250×250 · bone marrow smear:
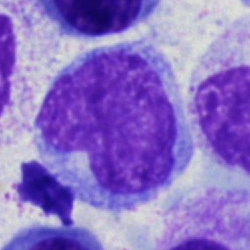
Q: Identify the cell.
A: This is a monocyte.